Bone marrow smear; 250 by 250 pixels
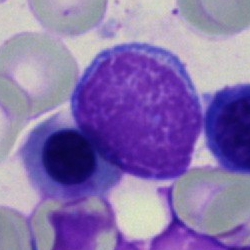
Morphology → lymphocyte.